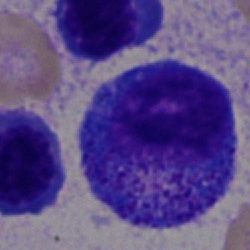Single-cell crop from a bone marrow smear: progranulocyte.